Bone marrow smear; MGG-stained: 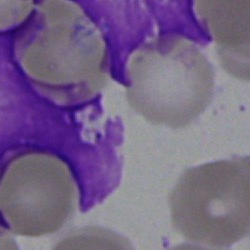This is an artefact.